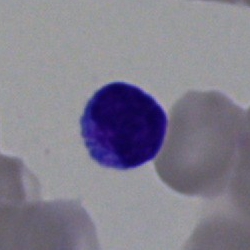

Morphological class = lymphocyte.